Bone marrow smear.
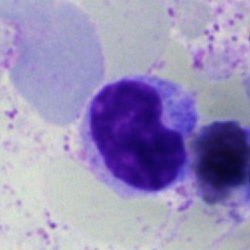Cell at the center identified as a lymphocyte.